Bone marrow aspirate smear: 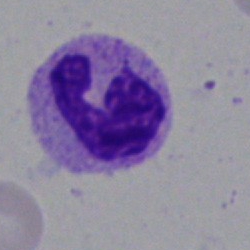
Cell type = polymorphonuclear neutrophil.